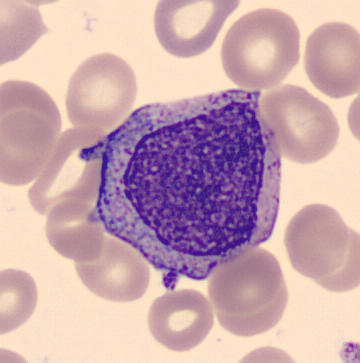 Showing a progranulocyte.
Peripheral blood smear.